Bone marrow aspirate smear · cropped around one cell:
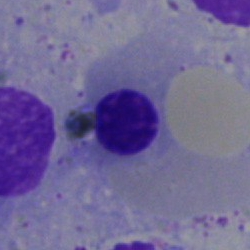

{"cell_type": "normoblast"}